M8 digital microscope (Precipoint), 100× oil immersion · peripheral blood film · cropped around one cell — 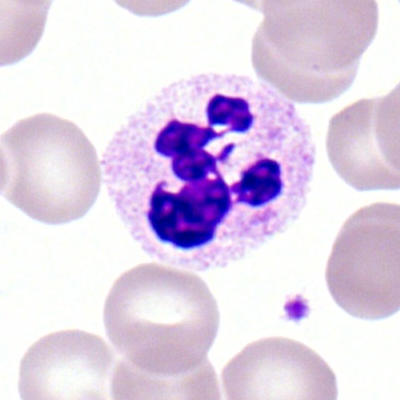 Impression — neutrophil (segmented).